Bone marrow smear: 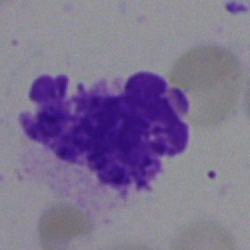
Artifact.